Single-cell crop. Bone marrow aspirate smear
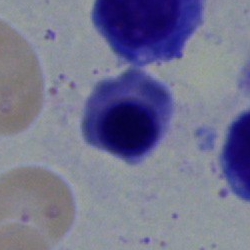Morphology consistent with an erythroblast.